Bone marrow smear:
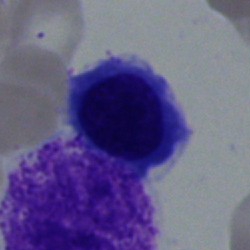 Cell type: nucleated red blood cell.